Bone marrow aspirate smear.
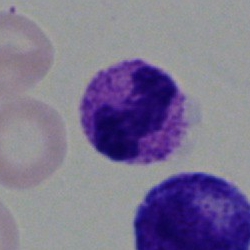
Cell type = segmented neutrophil.